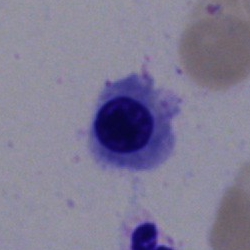
Erythroblast.